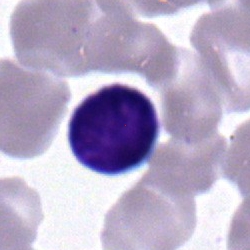
Morphology — lymphocyte.